Bone marrow aspirate smear; image size 250×250 — 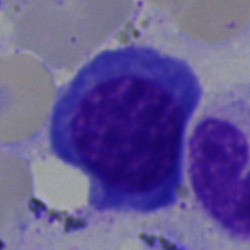

Morphological class — nucleated red blood cell.